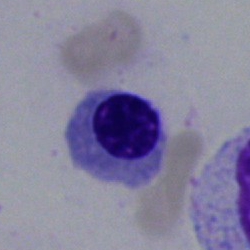 Morphology → normoblast.